Bone marrow aspirate smear. Image size 250×250:
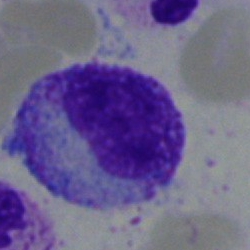
Classification: myelocyte.